Peripheral blood smear — 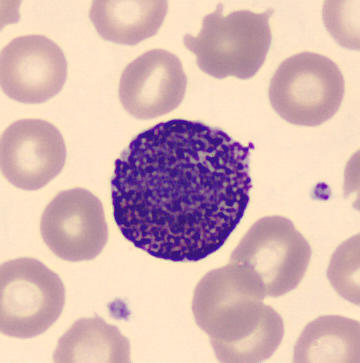
Classification = basophilic granulocyte.